May-Grünwald-Giemsa stain · bone marrow smear: 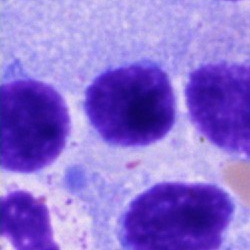

Specimen: bone marrow aspirate smear.
Cell type: lymphocyte.